Peripheral blood film
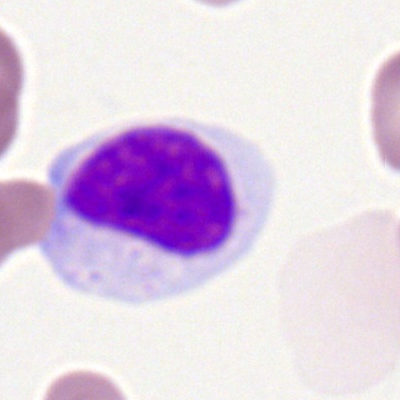Morphological class — typical lymphocyte.